Bone marrow aspirate smear: 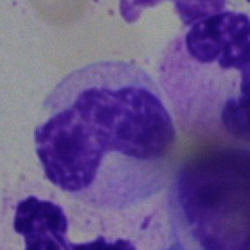

This is a neutrophil (band).